Bone marrow aspirate smear; image size 250×250; cell of interest centered in the field — 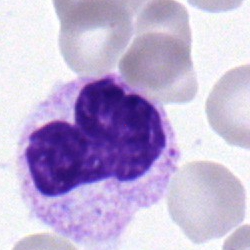The cell type is neutrophil (segmented).